Cropped around one cell; bone marrow smear: 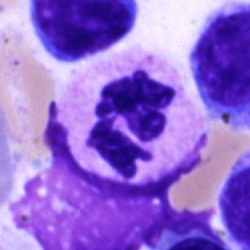Classification: segmented neutrophil.